40× oil immersion; bone marrow smear; 250 by 250 pixels.
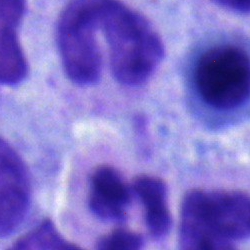A neutrophil (segmented).